Brightfield, 40× oil-immersion objective; bone marrow aspirate smear
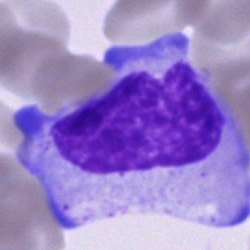This is an unidentifiable cell.